Romanowsky stain; peripheral blood film.
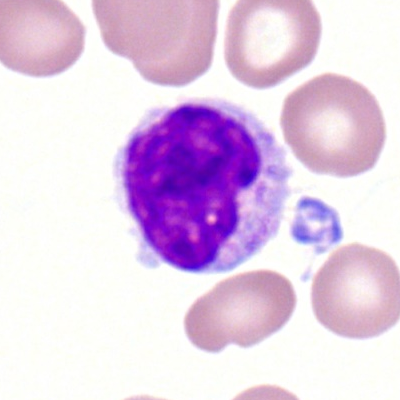

A lymphocyte.